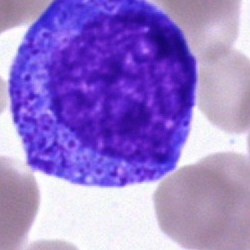
{"cell_type": "promyelocyte", "lineage": "myeloid"}